Bone marrow smear
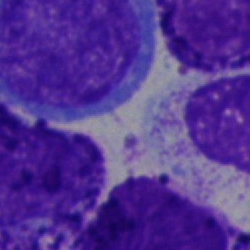
Specimen: bone marrow smear.
Cell: blast.